Bone marrow smear:
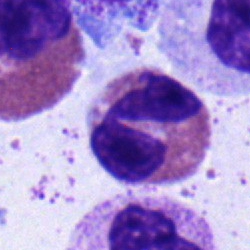
This is an eosinophilic granulocyte.